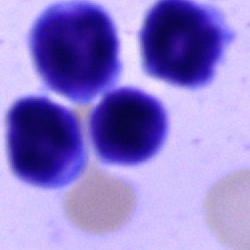

The cell type is lymphocyte.